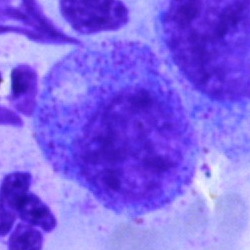 Morphology → progranulocyte.